Brightfield microscopy, 40× oil immersion · bone marrow aspirate smear — 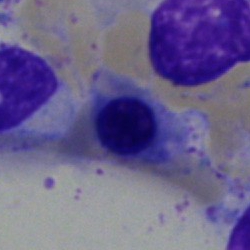

Q: What type of cell is this?
A: A normoblast.